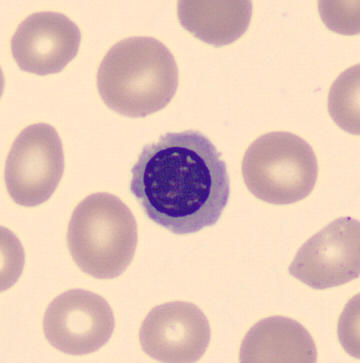Specimen: peripheral blood film.
Classification: normoblast.

Preparation: Imaged on a CellaVision DM96 analyser · 360 by 363 pixels.